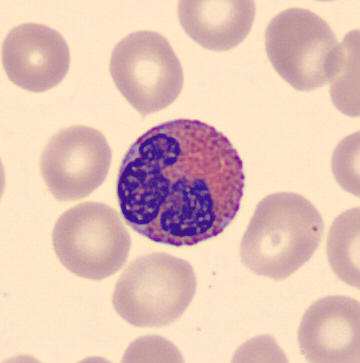

This is an eosinophil.
Image: Single-cell crop. Peripheral blood smear.